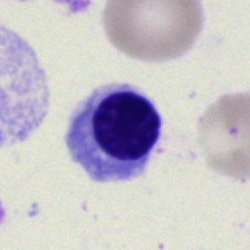Single-cell crop from a bone marrow smear: nucleated red cell.